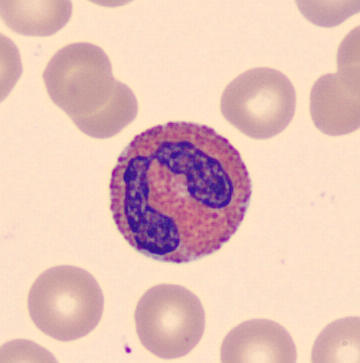An eosinophilic granulocyte. Image: Peripheral blood smear.